250 by 250 pixels. Bone marrow aspirate smear:
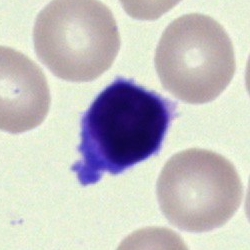 Cell at the center identified as a lymphocyte.